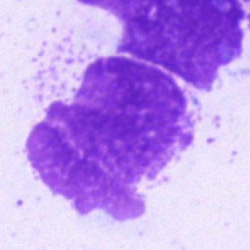

Cell type = artifact.